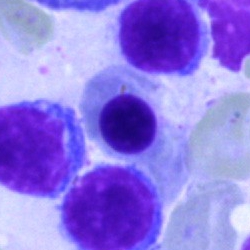

Q: What type of cell is this?
A: A nucleated red cell.